Bone marrow aspirate smear:
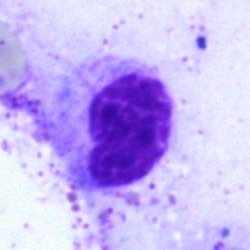

Impression → metamyelocyte.